Bone marrow smear:
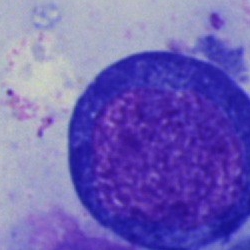
Classification: nucleated red cell.